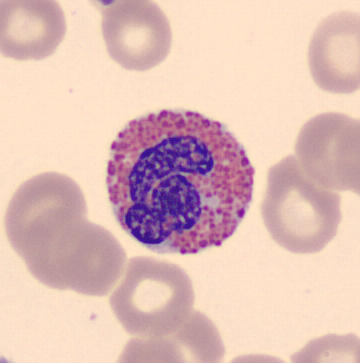

Cell: eosinophilic granulocyte.
Peripheral blood smear; cropped around one cell.